Peripheral blood film; Romanowsky-type stain; cell of interest centered in the field.
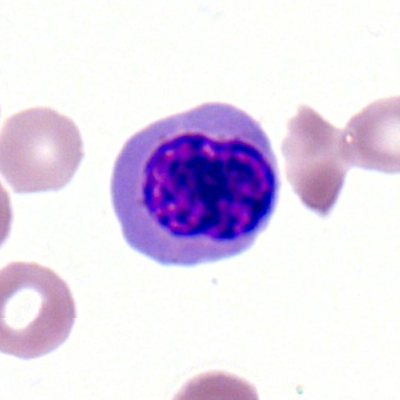Morphological class = nucleated red cell.